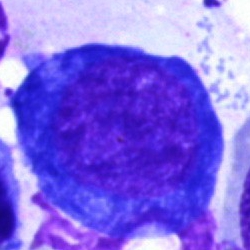Bone marrow aspirate smear, cell at the center — erythroblast.